Bone marrow aspirate smear · 40× oil immersion — 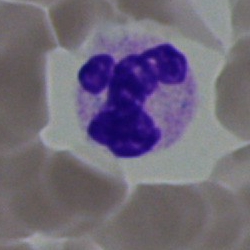
This is a segmented neutrophil.